Bone marrow aspirate smear — 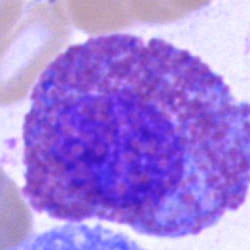

Specimen: bone marrow smear.
Cell: eosinophil.